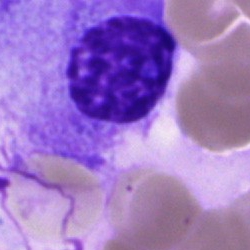{"cell_type": "plasmacyte", "lineage": "lymphoid"}